Bone marrow smear:
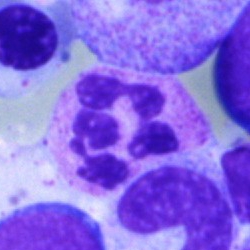
This is a neutrophil (segmented).